Bone marrow smear: 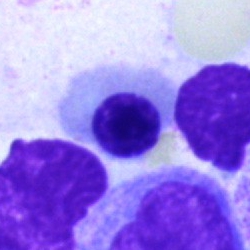 Morphology consistent with an erythroblast.